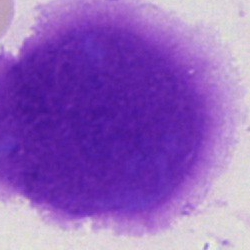
Single-cell crop from a bone marrow smear: artifact.